Pappenheim-stained; bone marrow aspirate smear.
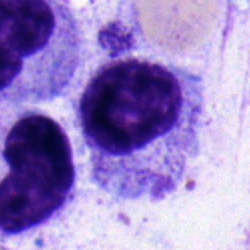 Q: Which cell type is shown here?
A: Myelocyte.